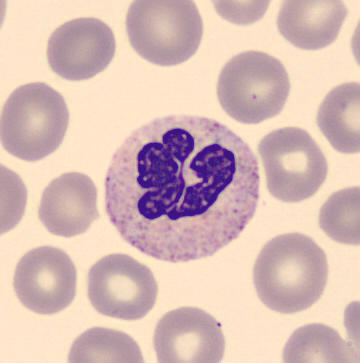The classification is polymorphonuclear neutrophil.